Single-cell crop. Bone marrow smear:
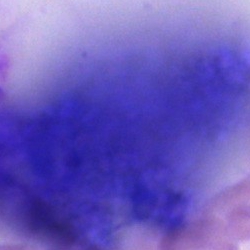

The cell type is artefact.